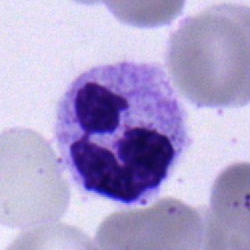
Segmented neutrophil.